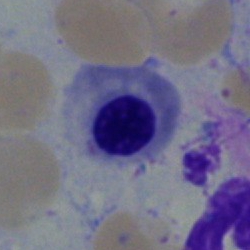

A nucleated red blood cell on a bone marrow smear.